Bone marrow smear · 250×250 px · Pappenheim-stained: 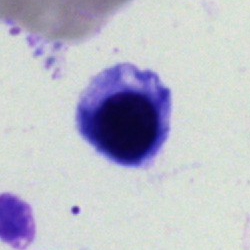Cell at the center identified as an erythroblast.